Bone marrow smear:
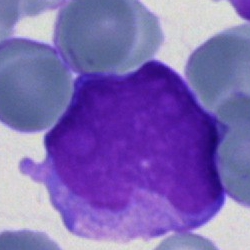
The cell shown is a blast.